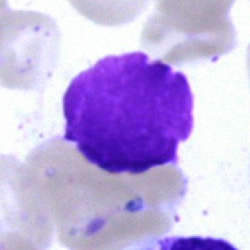

An artifact on a bone marrow smear.